Romanowsky stain; single-cell crop; peripheral blood film — 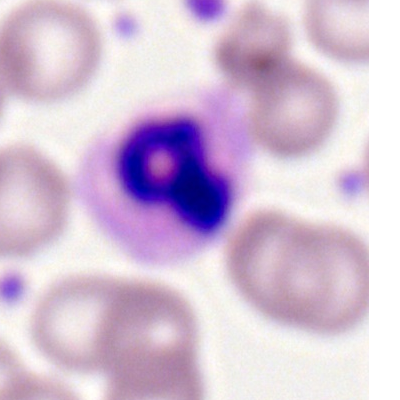
Cell at the center identified as a segmented neutrophil.